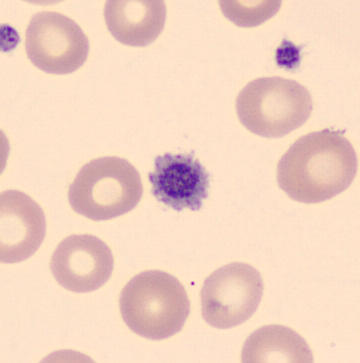Q: What is shown here?
A: It is a thrombocyte.